Bone marrow aspirate smear:
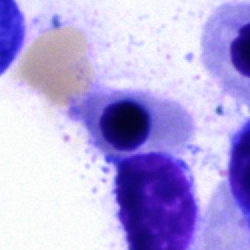The cell shown is a normoblast.